Bone marrow aspirate smear: 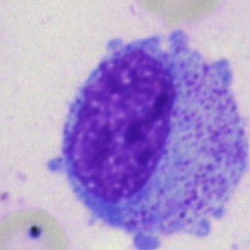 Q: What is the morphological classification of this cell?
A: This is a promyelocyte.